Pappenheim-stained; bone marrow aspirate smear:
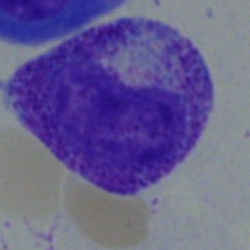The morphological class is myelocyte.